Cropped around one cell; bone marrow smear:
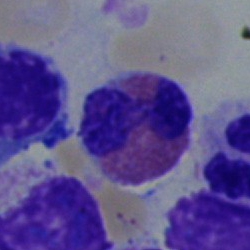

The cell shown is an eosinophil.